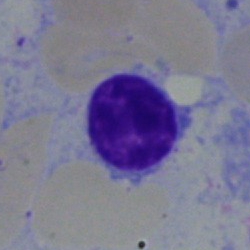 Q: What cell is this?
A: It is a lymphocyte.